Bone marrow smear; 250×250: 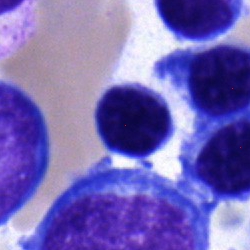Lymphocyte.